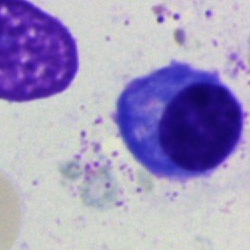 This is a plasma cell.